Bone marrow smear — 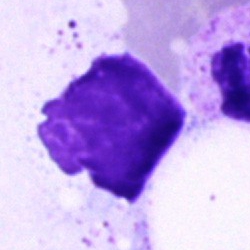 This is an artifact.